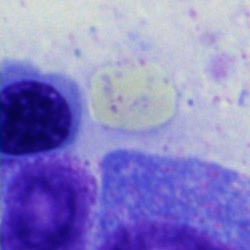
Q: What type of cell is this?
A: It is an unidentifiable cell.